Bone marrow smear. MGG-stained
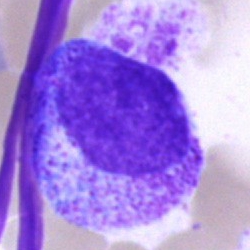

The cell shown is a progranulocyte.